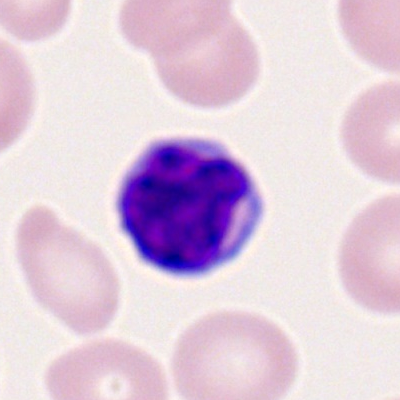Morphological class — lymphocyte.